Bone marrow smear · 250×250:
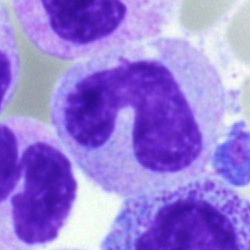
Specimen: bone marrow smear.
Classification: stab cell.
Lineage: myeloid.